Bone marrow smear.
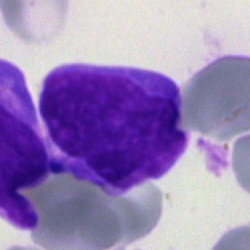Q: What is the morphological classification of this cell?
A: This is a blast cell.